MGG-stained. Bone marrow aspirate smear — 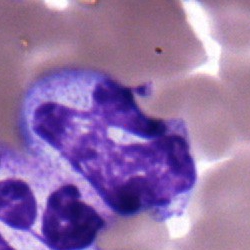

Cell at the center identified as a neutrophil (segmented).